Bone marrow smear · brightfield, 40× oil-immersion objective — 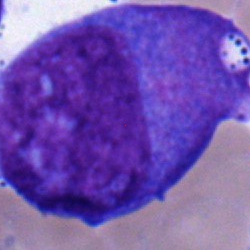
Impression → blast.